Bone marrow aspirate smear.
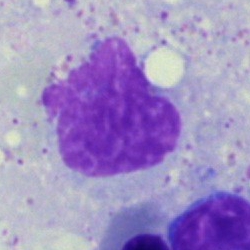Impression → artifact.